MGG-stained. Bone marrow aspirate smear.
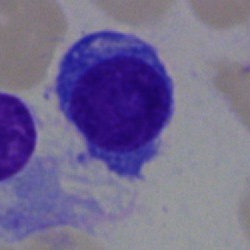 Classification = plasma cell.